Bone marrow smear: 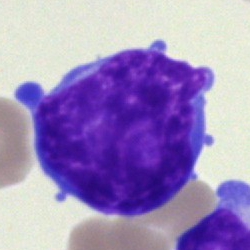
Showing a blast cell.